Peripheral blood film.
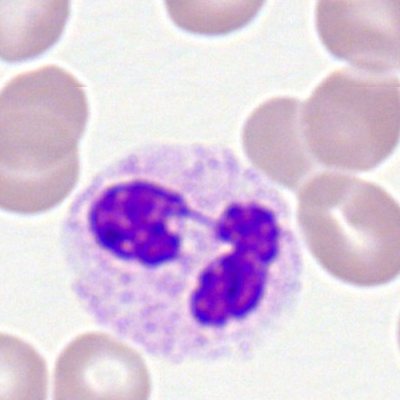
Cell at the center identified as a polymorphonuclear neutrophil.